Automated cell imaging (CellaVision DM96); peripheral blood film; cropped around one cell: 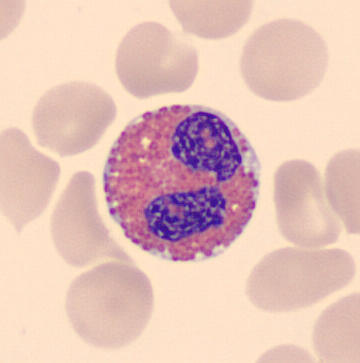Identified as an eosinophilic granulocyte.